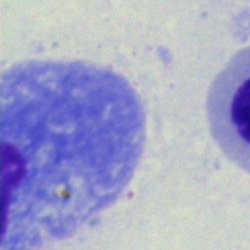

Q: Identify the cell.
A: Erythroblast.